Bone marrow aspirate smear · cell of interest centered in the field · May-Grünwald-Giemsa/Pappenheim stain:
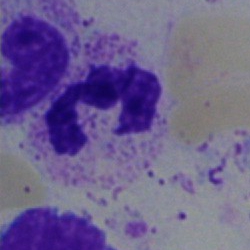

Q: Which cell type is shown here?
A: A polymorphonuclear neutrophil.